Bone marrow aspirate smear
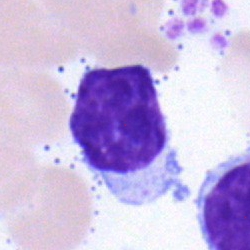 Impression — lymphocyte.